Bone marrow aspirate smear:
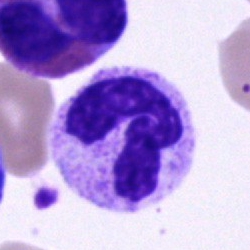
Classification = polymorphonuclear neutrophil.